Bone marrow aspirate smear:
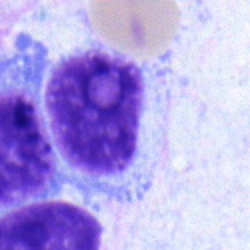 Cell type = lymphocyte.